Peripheral blood smear
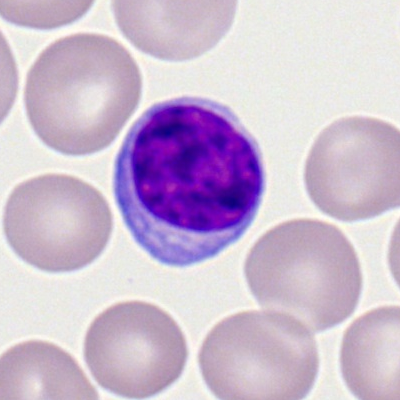 Showing a lymphocyte.